Bone marrow smear. Cropped around one cell
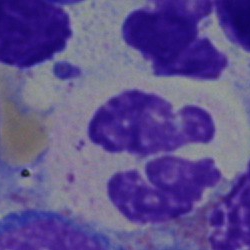

{"cell_type": "segmented neutrophil"}